Bone marrow smear — 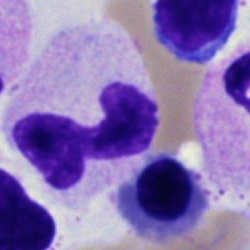

Q: Identify the cell.
A: It is a neutrophil (segmented).